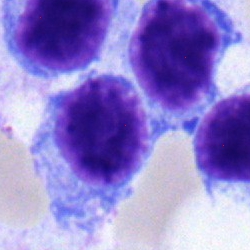
Lymphocyte.